Bone marrow aspirate smear: 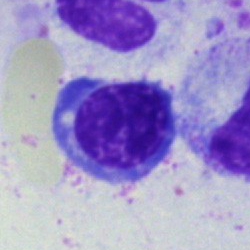Q: Identify the cell.
A: It is a nucleated red cell.